Peripheral blood film. 360×363 px — 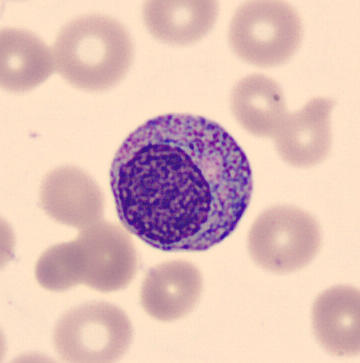Specimen: peripheral blood film.
Cell type: promyelocyte.